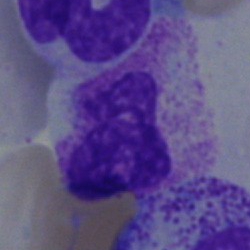Q: What type of cell is this?
A: It is a polymorphonuclear neutrophil.